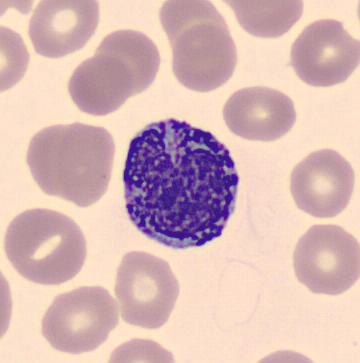
A basophilic granulocyte on a peripheral blood smear.